Bone marrow aspirate smear · single-cell crop:
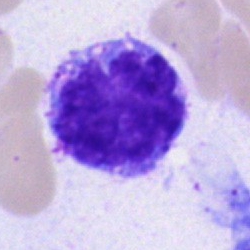

Showing a monocyte.